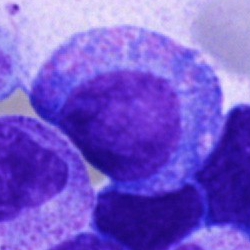

The cell type is promyelocyte.